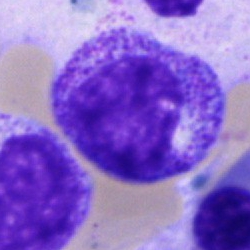

Q: What is the morphological classification of this cell?
A: Progranulocyte.